Bone marrow smear — 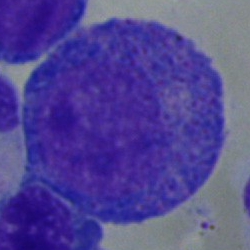

Cell: progranulocyte.